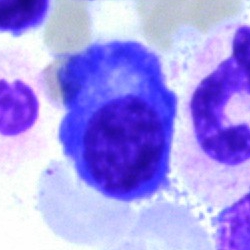 {"cell_type": "plasmacyte"}